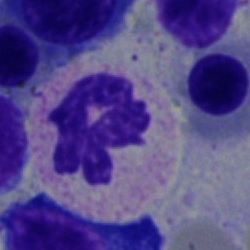 Segmented neutrophil.